Cropped around one cell · May-Grünwald-Giemsa stain · bone marrow smear:
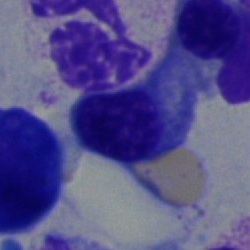

Q: What is shown here?
A: It is a nucleated red cell.